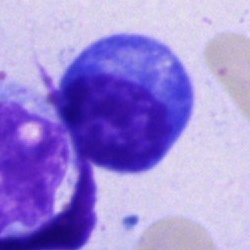 Specimen: bone marrow smear.
Cell: unidentifiable cell.